Peripheral blood film — 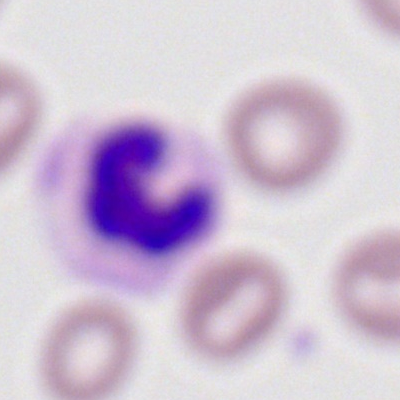

The cell is polymorphonuclear neutrophil.